Bone marrow aspirate smear · image size 250×250 · May-Grünwald-Giemsa/Pappenheim stain.
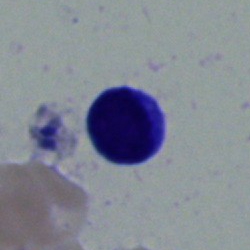
The cell type is lymphocyte.